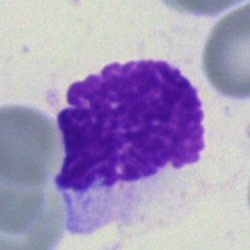 {"cell_type": "artefact"}